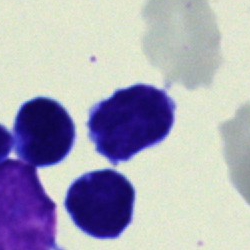

Classification: lymphocyte.